40× objective, oil immersion; bone marrow smear.
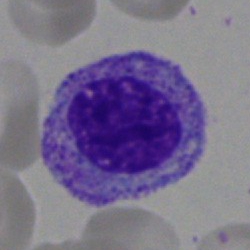 Q: What is shown here?
A: A progranulocyte.